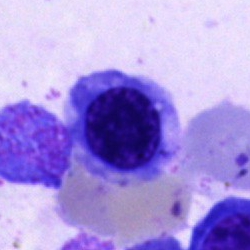

Q: What type of cell is this?
A: A normoblast.